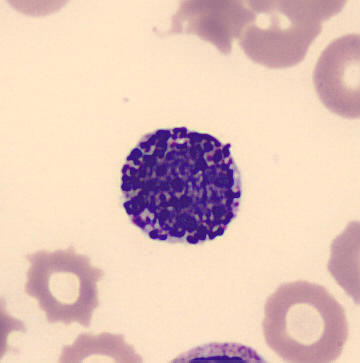
Q: What is the morphological classification of this cell?
A: This is a basophil.
Acquisition: Peripheral blood film.